May-Grünwald-Giemsa/Pappenheim stain. Bone marrow aspirate smear — 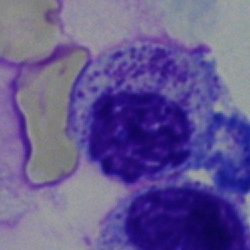

Specimen: bone marrow smear.
Cell type: myelocyte.